Bone marrow smear:
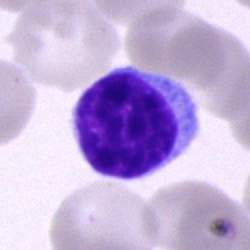

Q: What type of cell is this?
A: It is a lymphocyte.